Bone marrow aspirate smear.
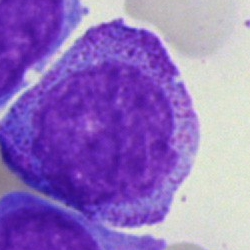Classification: promyelocyte.